Bone marrow aspirate smear; image size 250×250; 40× objective, oil immersion
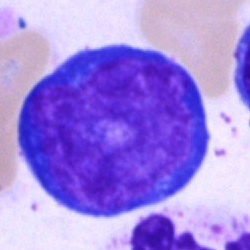

Q: Which cell type is shown here?
A: It is a pronormoblast.